Bone marrow smear: 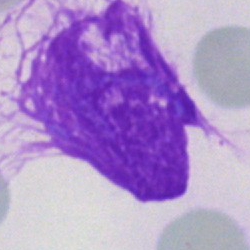

Morphology consistent with an artifact.